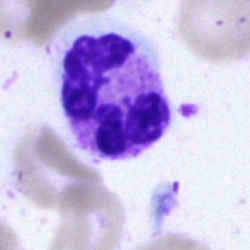Classification — polymorphonuclear neutrophil.